Bone marrow smear — 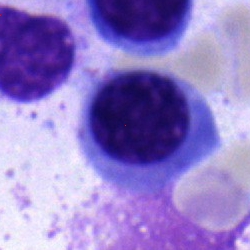 Cell = nucleated red blood cell.